Bone marrow aspirate smear; MGG-stained; brightfield, 40× oil-immersion objective:
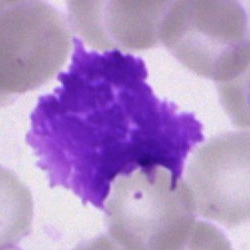

Q: What is shown here?
A: An artifact.